Bone marrow smear: 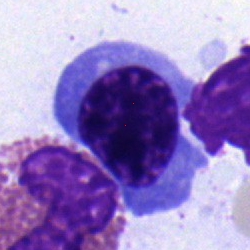 An erythroblast.